Bone marrow aspirate smear. May-Grünwald-Giemsa stain. 40× objective, oil immersion: 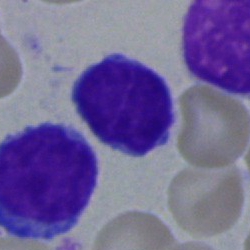
Impression → lymphocyte.